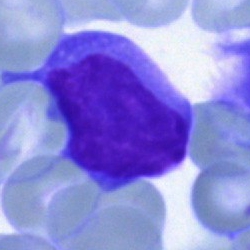 Bone marrow smear showing a lymphocyte.